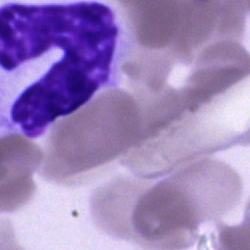

Specimen: bone marrow aspirate smear.
Cell: artefact.